Bone marrow aspirate smear — 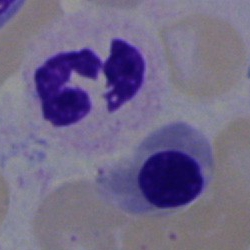 Specimen: bone marrow smear.
Cell type: nucleated red blood cell.
Lineage: erythroid.